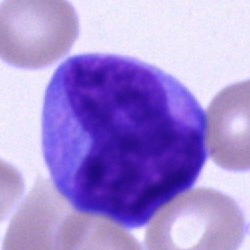 A blast on a bone marrow smear.